Bone marrow smear — 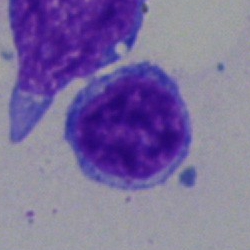Morphology consistent with a lymphocyte.